Bone marrow smear:
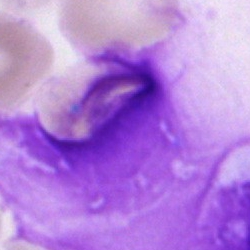

This is an artefact.